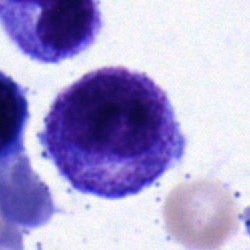 Specimen: bone marrow aspirate smear.
Cell: myelocyte.